Peripheral blood film: 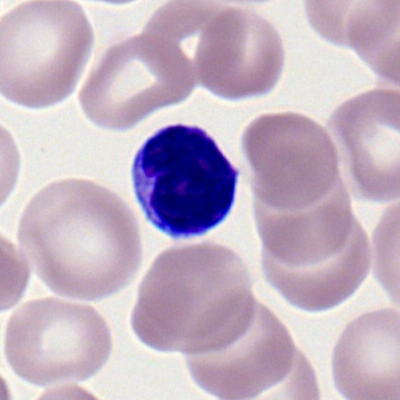

Morphological class — lymphocyte.